Bone marrow aspirate smear: 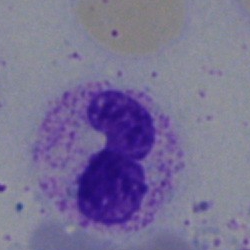
The cell is segmented neutrophil.